Bone marrow aspirate smear · Pappenheim-stained.
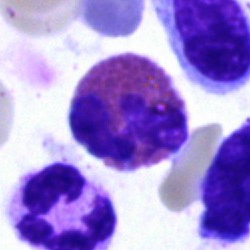

The morphological class is eosinophil.